250×250 px · bone marrow smear · field centered on one cell
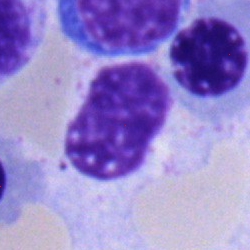 Specimen: bone marrow aspirate smear.
Classification: band-form neutrophil.
Lineage: myeloid.